MGG-stained; bone marrow aspirate smear.
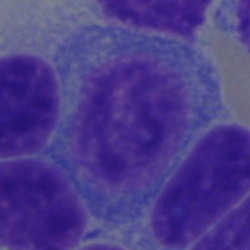
Cell = lymphocyte.